Peripheral blood smear
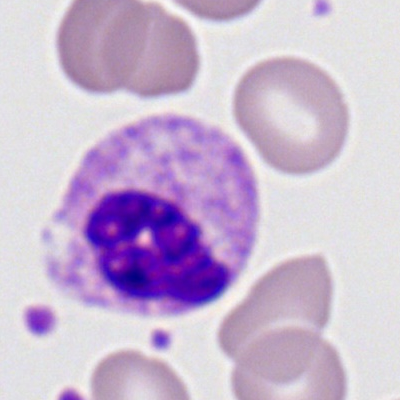

Q: What is the morphological classification of this cell?
A: This is a neutrophil (segmented).